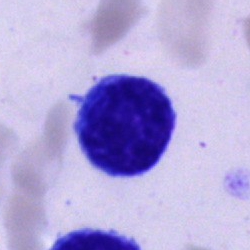 Q: What is the morphological classification of this cell?
A: This is a lymphocyte.